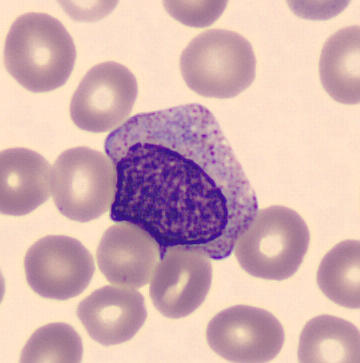
Classification: myelocyte.